Bone marrow smear:
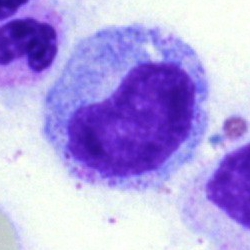 Specimen: bone marrow smear.
Classification: metamyelocyte.
Lineage: myeloid.